Bone marrow aspirate smear: 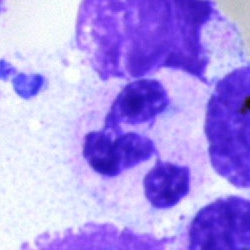
Polymorphonuclear neutrophil.